Bone marrow aspirate smear.
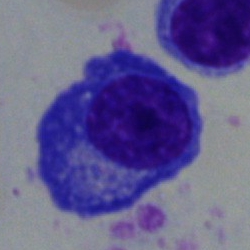Cell — plasma cell.